250×250 px. Bone marrow aspirate smear. MGG-stained — 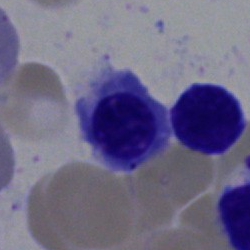Q: What is shown here?
A: Nucleated red blood cell.